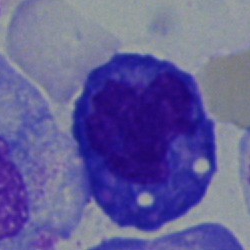Classification — plasma cell.